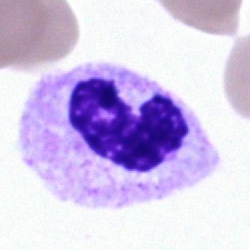 {"cell_type": "segmented neutrophil"}